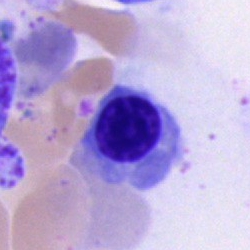Specimen: bone marrow smear.
Classification: nucleated red cell.